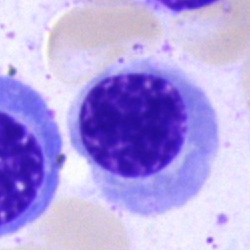Morphological class = nucleated red cell.